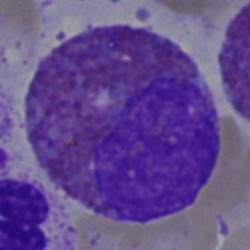
Single-cell crop from a bone marrow smear: eosinophil.